Bone marrow aspirate smear
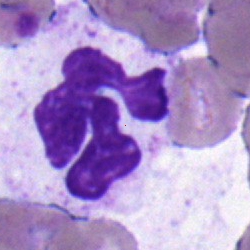

Classification — segmented neutrophil.